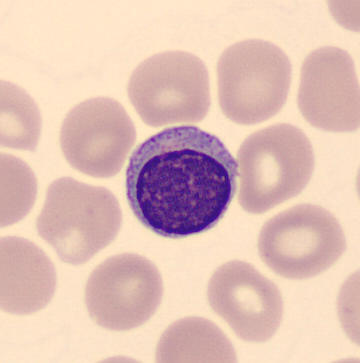

Q: What is this?
A: Lymphocyte.